250 by 250 pixels · May-Grünwald-Giemsa/Pappenheim stain · bone marrow aspirate smear — 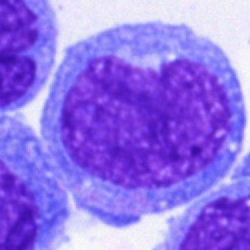The cell type is blast.